Peripheral blood film
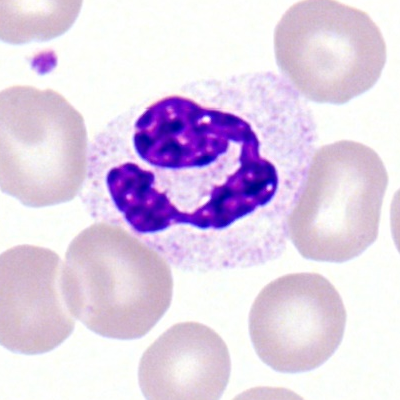

Q: Identify the cell.
A: This is a neutrophil (segmented).